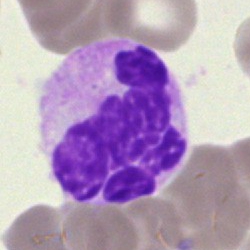
Showing a neutrophil (segmented).